Bone marrow smear — 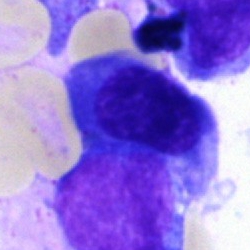 The cell is nucleated red blood cell.